Bone marrow aspirate smear.
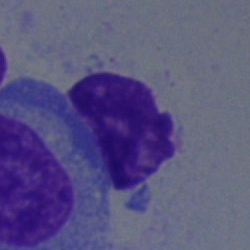This is a blast.